Bone marrow smear · May-Grünwald-Giemsa stain — 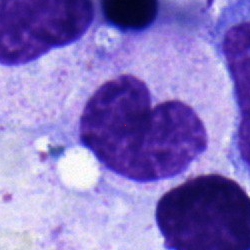A stab cell.